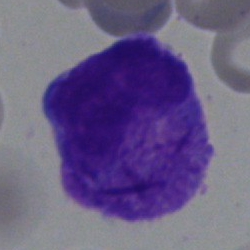
The cell is faggot cell.